Bone marrow aspirate smear:
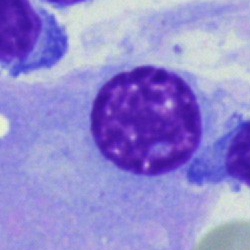 A plasma cell.